Single-cell crop; bone marrow smear — 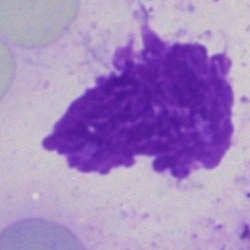

Cell type — artifact.